Single-cell crop · bone marrow aspirate smear.
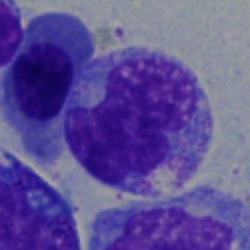
Q: What type of cell is this?
A: It is a monocyte.